Bone marrow smear; brightfield microscopy, 40× oil immersion:
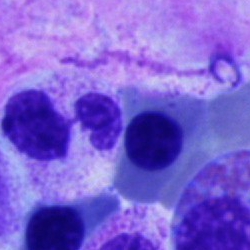Morphology consistent with a normoblast.